Bone marrow smear; 250×250 px.
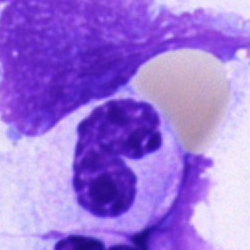
The cell shown is a band-form neutrophil.